Cropped around one cell. Peripheral blood film — 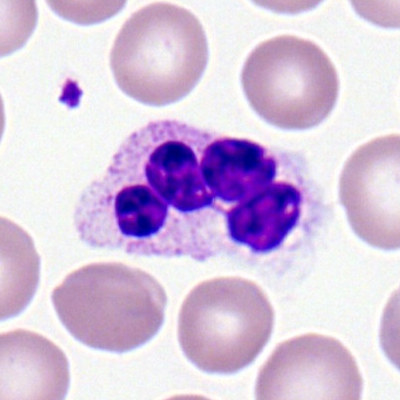Morphology → segmented neutrophil.